Peripheral blood film.
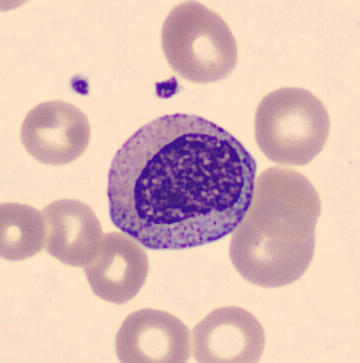Specimen: peripheral blood film.
Cell: myelocyte.